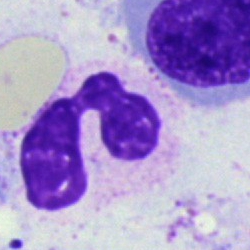 Q: Which cell type is shown here?
A: It is a polymorphonuclear neutrophil.